Bone marrow aspirate smear · cell of interest centered in the field · 250 by 250 pixels:
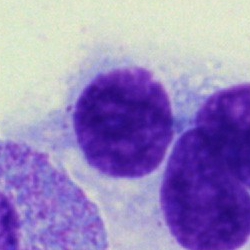Showing an artifact.